Bone marrow smear; single-cell crop; brightfield microscopy, 40× oil immersion.
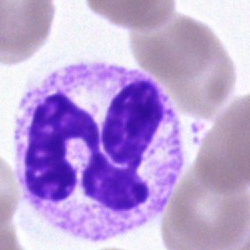 Specimen: bone marrow aspirate smear.
Cell: segmented neutrophil.